Bone marrow smear; 250×250 px: 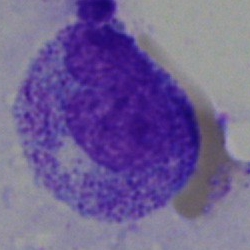

The cell shown is a myelocyte.